250×250 px · bone marrow smear · brightfield, 40× oil-immersion objective.
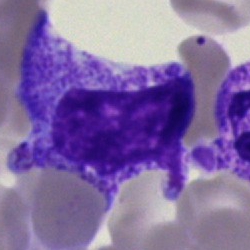
Myelocyte.